Bone marrow aspirate smear
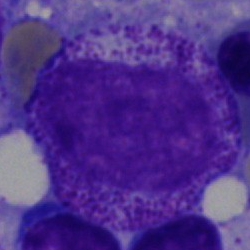

Cell at the center identified as a myelocyte.